Peripheral blood smear. May Grünwald-Giemsa stain — 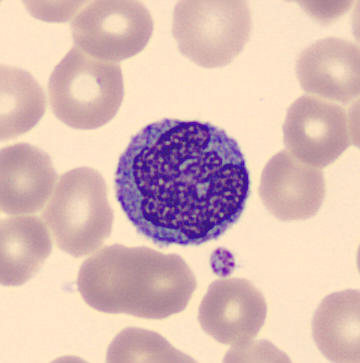 Morphology → monocyte.